Bone marrow aspirate smear: 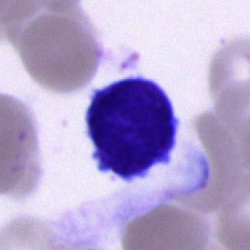Morphology consistent with a lymphocyte.